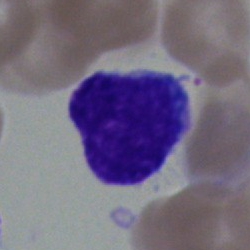This is a blast.